Peripheral blood film; Romanowsky-stained — 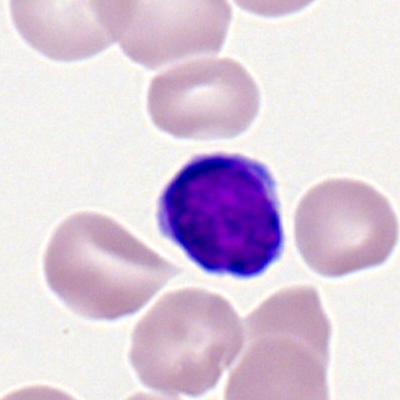Morphology → typical lymphocyte.